Single-cell crop; bone marrow smear; 250×250 px — 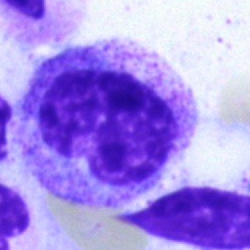The cell shown is a metamyelocyte.